Single-cell crop · peripheral blood smear.
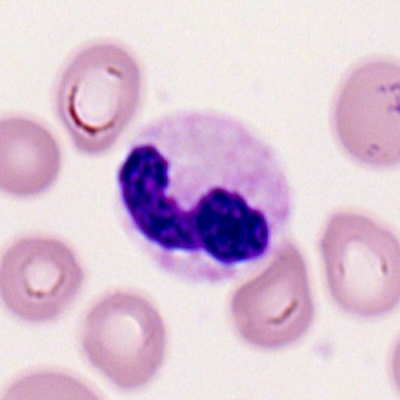 Specimen: peripheral blood film.
Classification: polymorphonuclear neutrophil.